Bone marrow smear: 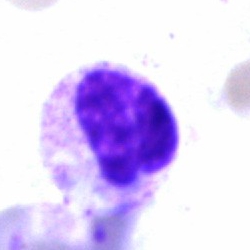 The classification is artefact.